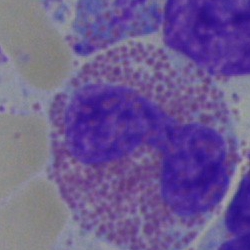
Cell type — eosinophilic granulocyte.